Bone marrow aspirate smear
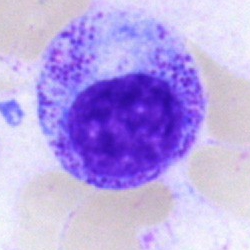

Specimen: bone marrow aspirate smear.
Classification: myelocyte.
Lineage: myeloid.